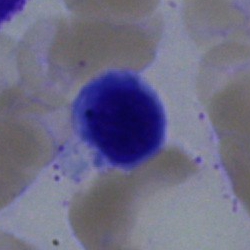Classification — lymphocyte.